Bone marrow aspirate smear
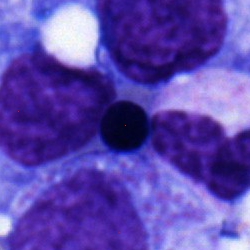
An erythroblast.